Bone marrow smear:
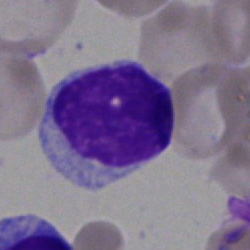Impression — lymphocyte.